Bone marrow smear:
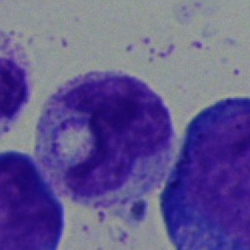 Specimen: bone marrow aspirate smear.
Classification: monocyte.